Peripheral blood film · 100× oil immersion: 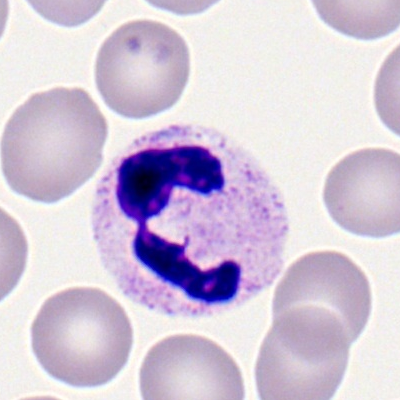Q: What type of cell is this?
A: This is a neutrophil (segmented).